Peripheral blood smear.
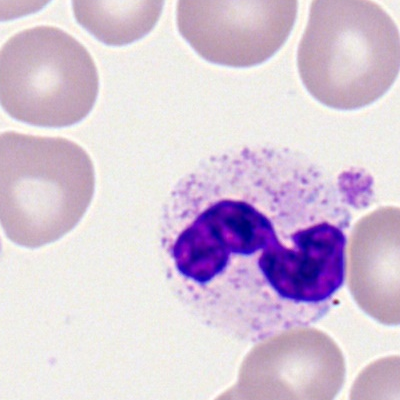
Q: Identify the cell.
A: Polymorphonuclear neutrophil.